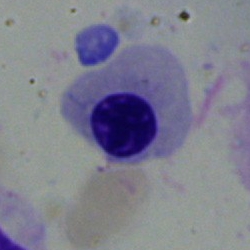

Bone marrow smear showing a nucleated red blood cell.